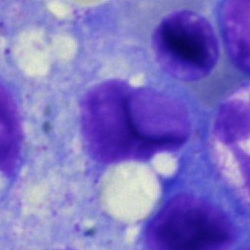Morphological class — artefact.